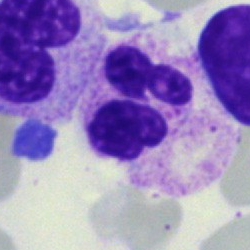
A neutrophil (segmented).